Bone marrow smear.
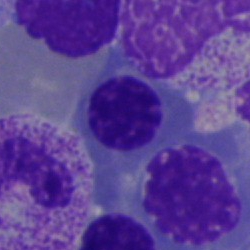
Erythroblast.